Bone marrow smear:
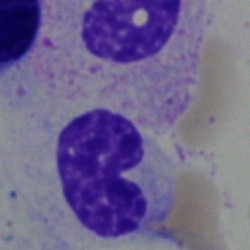
Morphology — stab cell.